May-Grünwald-Giemsa/Pappenheim stain · 40× objective, oil immersion · bone marrow aspirate smear: 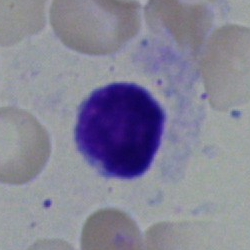

The cell type is lymphocyte.